Peripheral blood film — 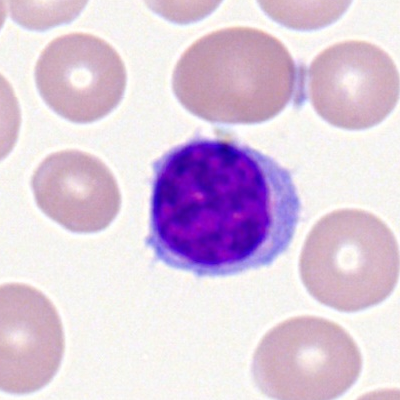

Q: What type of cell is this?
A: It is a lymphocyte.